Bone marrow smear
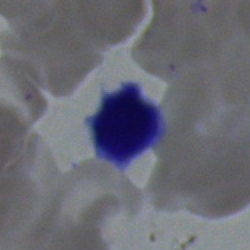

Specimen: bone marrow smear.
Cell type: lymphocyte.
Lineage: lymphoid.